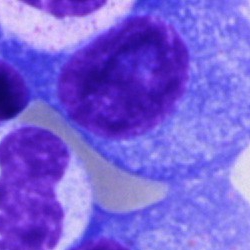

Showing a plasmacyte.